MGG-stained · bone marrow smear · brightfield, 40× oil-immersion objective:
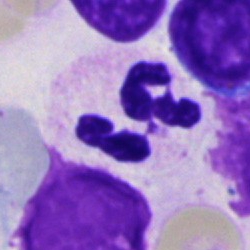

The morphological class is polymorphonuclear neutrophil.